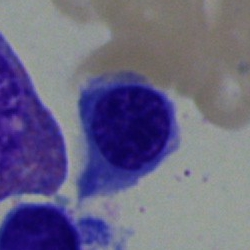Cell type: nucleated red blood cell.